Bone marrow smear:
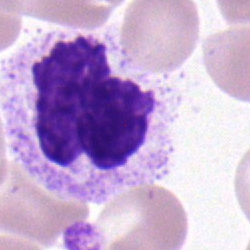

{"cell_type": "neutrophil (segmented)", "lineage": "myeloid"}